Bone marrow smear · cell of interest centered in the field
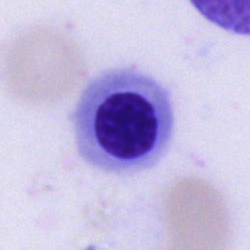
Specimen: bone marrow aspirate smear.
Cell: nucleated red cell.